Cropped around one cell · bone marrow smear · brightfield microscopy, 40× oil immersion.
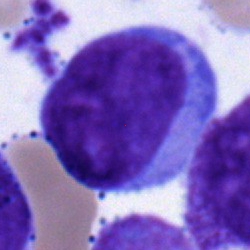 Classification — blast.